250 by 250 pixels. Single-cell crop. Bone marrow smear:
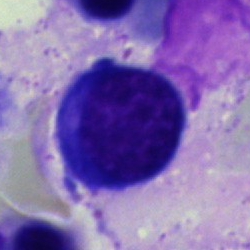Morphology consistent with a nucleated red blood cell.